Bone marrow smear:
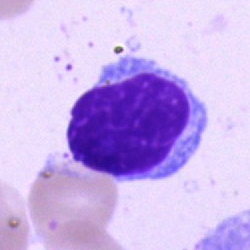

Showing a lymphocyte.